Bone marrow aspirate smear; field centered on one cell; brightfield, 40× oil-immersion objective:
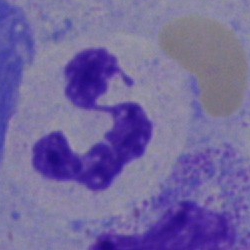Q: What is shown here?
A: This is a polymorphonuclear neutrophil.